Pappenheim-stained. Bone marrow smear:
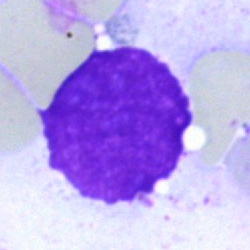

The cell type is artifact.